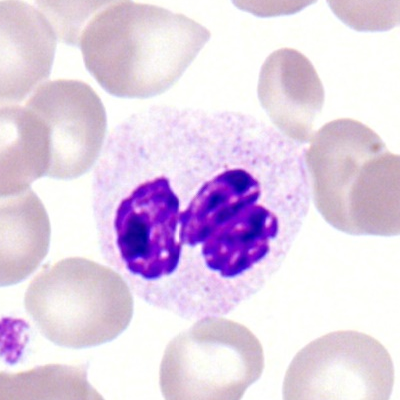 This is a lymphocyte.